Peripheral blood smear: 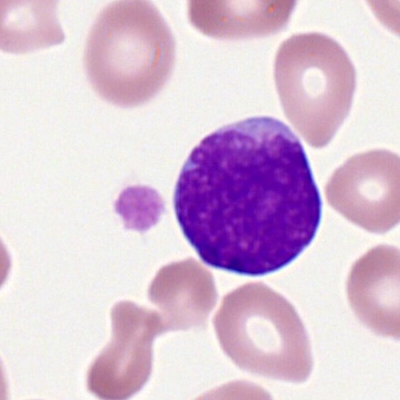
Specimen: peripheral blood film.
Morphological class: myeloid blast.
Lineage: myeloid.